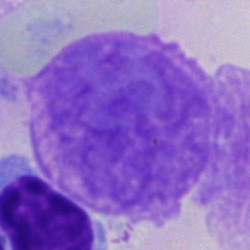 Single-cell crop from a bone marrow smear: artifact.